Peripheral blood smear. Single-cell crop. Romanowsky stain: 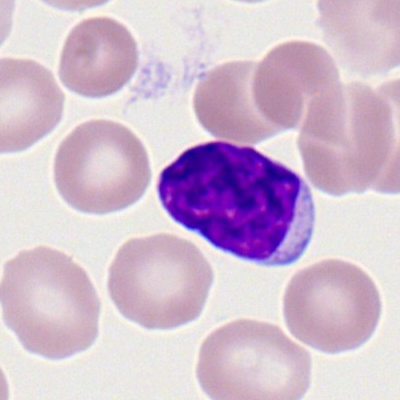 The cell shown is a typical lymphocyte.